Bone marrow aspirate smear
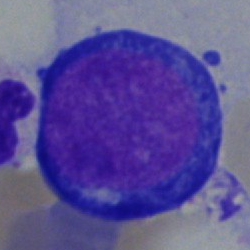 Proerythroblast.